400 by 400 pixels · peripheral blood smear
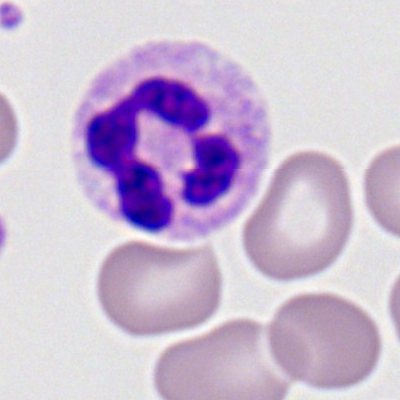Q: What is shown here?
A: It is a neutrophil (segmented).